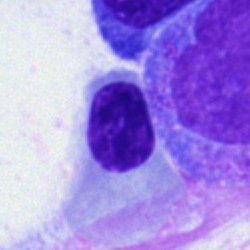Morphological class — lymphocyte.